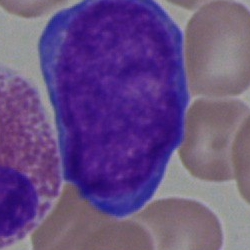

Blast.